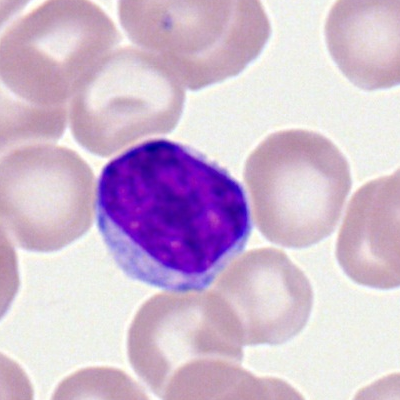{"cell_type": "lymphocyte", "lineage": "lymphoid"}